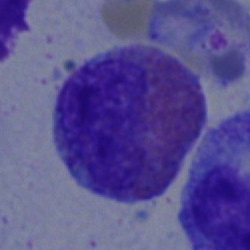
Cell type = eosinophil.